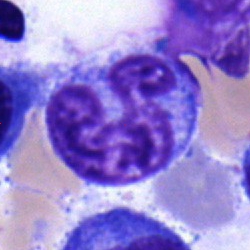Classification — monocyte.